Bone marrow smear:
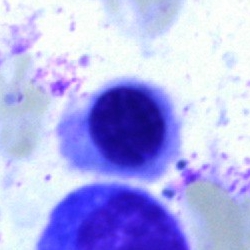

Specimen: bone marrow aspirate smear.
Classification: nucleated red cell.